May-Grünwald-Giemsa stain; bone marrow smear — 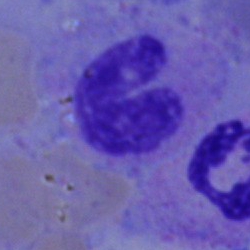
Cell at the center identified as a neutrophil (band).